Bone marrow smear: 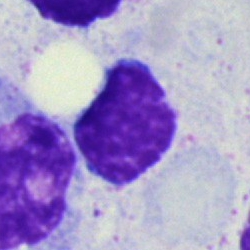 Morphological class: artefact.